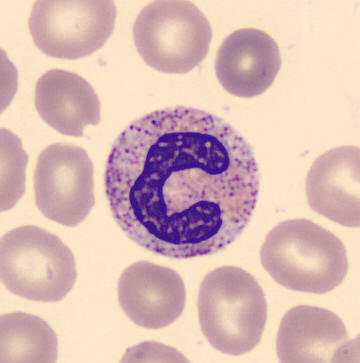
Morphology consistent with a band-form neutrophil.